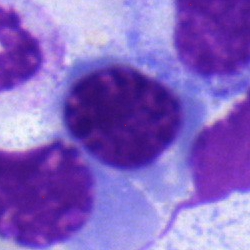Bone marrow aspirate smear, cell at the center — nucleated red cell.